Bone marrow smear; May-Grünwald-Giemsa stain; brightfield microscopy, 40× oil immersion.
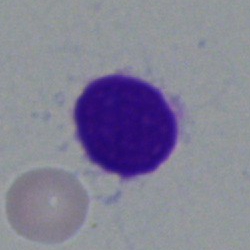

Impression → artifact.